Single-cell crop. 250×250. Bone marrow aspirate smear.
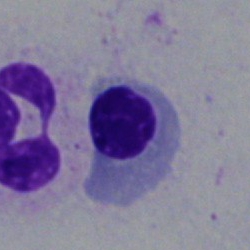 Morphological class — nucleated red blood cell.